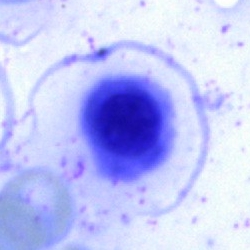{"cell_type": "nucleated red cell", "lineage": "erythroid"}